Bone marrow aspirate smear
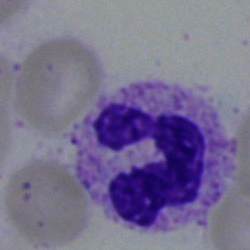
Showing a segmented neutrophil.